May-Grünwald-Giemsa/Pappenheim stain · bone marrow smear · brightfield microscopy, 40× oil immersion.
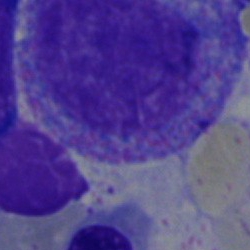Q: Identify the cell.
A: Progranulocyte.